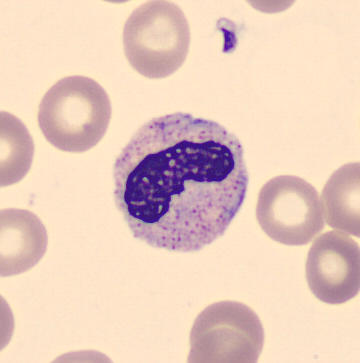Morphological class — neutrophil (band). Peripheral blood film · cell of interest centered in the field.